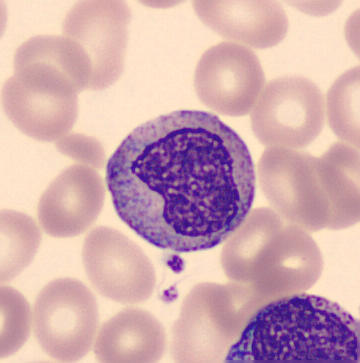 Acquisition: Peripheral blood smear. Morphology → metamyelocyte.